Bone marrow aspirate smear:
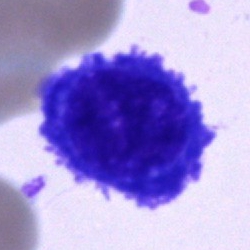
Morphology → plasmacyte.